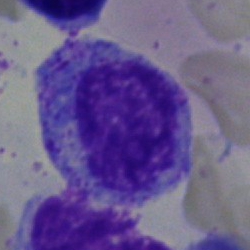Morphology — promyelocyte.